Bone marrow aspirate smear.
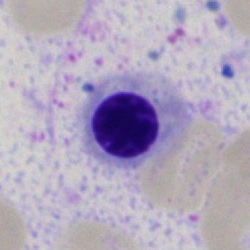 This is a nucleated red blood cell.